Bone marrow smear; 40× oil immersion — 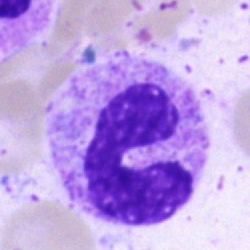 Morphological class: neutrophil (band).